Brightfield, 40× oil-immersion objective; 250 by 250 pixels; bone marrow aspirate smear
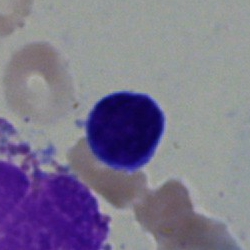Lymphocyte.